Bone marrow smear: 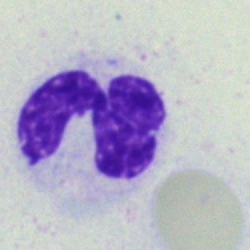Q: Identify the cell.
A: Polymorphonuclear neutrophil.